Bone marrow smear:
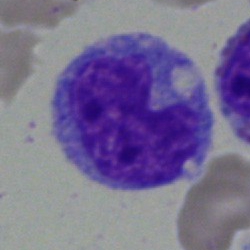 Morphology → monocyte.